Bone marrow aspirate smear — 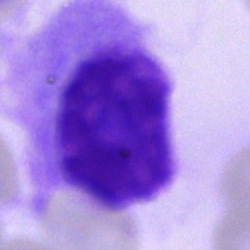

Q: What is shown here?
A: Artefact.